Bone marrow smear
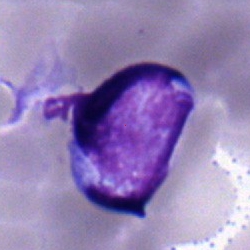 Q: Identify the cell.
A: This is a lymphocyte.